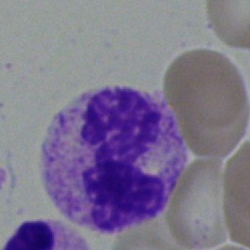 Impression → polymorphonuclear neutrophil.